Bone marrow aspirate smear — 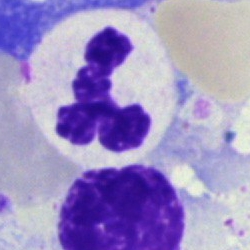Morphological class: polymorphonuclear neutrophil.